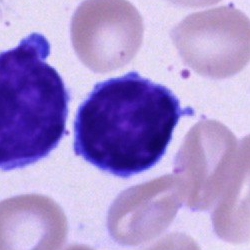

Morphological class: lymphocyte.